Peripheral blood smear: 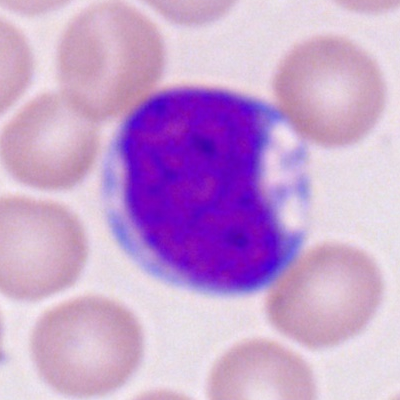 Q: Which cell type is shown here?
A: It is a myeloid blast.